Bone marrow aspirate smear; MGG-stained:
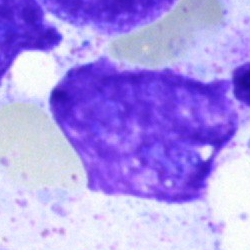
Morphological class — artifact.